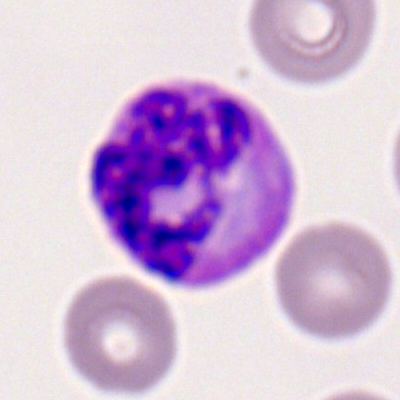

Cell: segmented neutrophil.